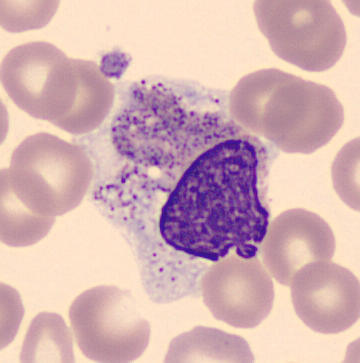 {"cell_type": "myelocyte"}
Image: Peripheral blood film.